250×250 px · bone marrow smear · brightfield, 40× oil-immersion objective — 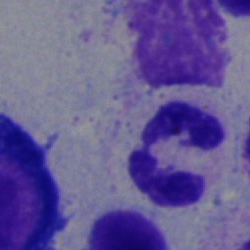Cell at the center identified as a polymorphonuclear neutrophil.